Bone marrow aspirate smear · cropped around one cell:
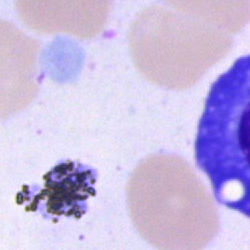

Cell — artifact.